Bone marrow smear · 250×250 px
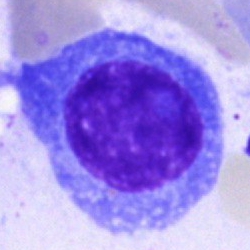
Classification — plasma cell.